Pappenheim-stained · bone marrow aspirate smear
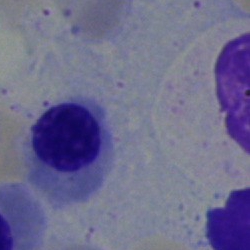Cell at the center identified as an erythroblast.